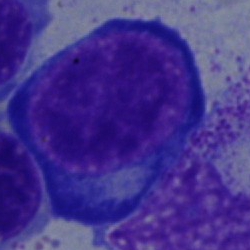 A pronormoblast.